Brightfield, 40× oil-immersion objective. Bone marrow smear:
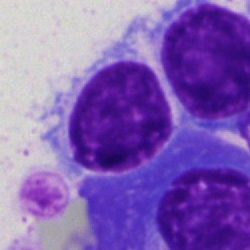 Morphology — lymphocyte.